Brightfield microscopy, 40× oil immersion · bone marrow aspirate smear: 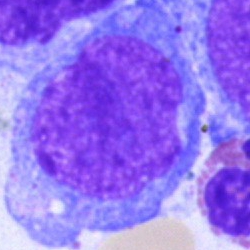
{"cell_type": "blast"}